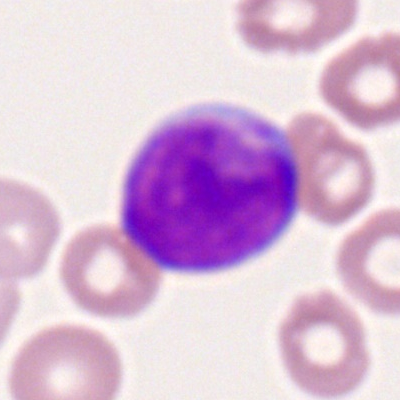
Single-cell crop from a peripheral blood smear: myeloid blast.